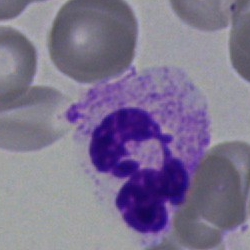
{"cell_type": "polymorphonuclear neutrophil", "lineage": "myeloid"}